Bone marrow aspirate smear; MGG-stained.
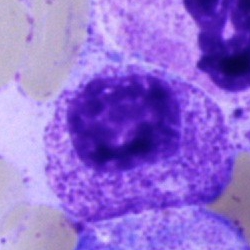
{"cell_type": "myelocyte", "lineage": "myeloid"}